Bone marrow aspirate smear:
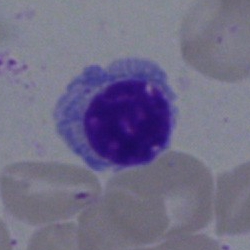 Impression — nucleated red blood cell.